Bone marrow smear; cropped around one cell: 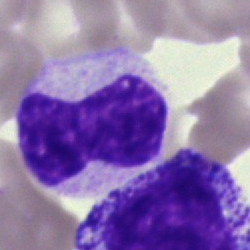

Specimen: bone marrow smear.
Cell: metamyelocyte.